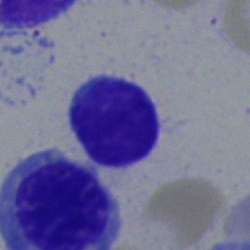

Showing a lymphocyte.